Single-cell crop. 250 by 250 pixels. Bone marrow aspirate smear
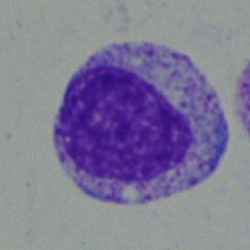 Morphology consistent with a myelocyte.